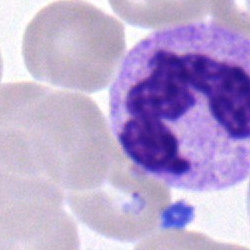Specimen: bone marrow smear.
Cell: polymorphonuclear neutrophil.
Lineage: myeloid.